Image size 250×250 · bone marrow aspirate smear · cell of interest centered in the field: 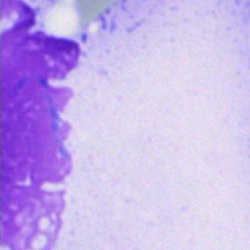Specimen: bone marrow aspirate smear.
Cell: artefact.